Bone marrow aspirate smear · single-cell crop: 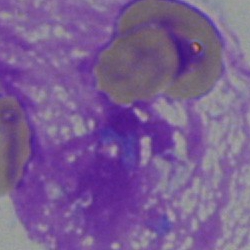 Q: What is shown here?
A: This is an artifact.